250 by 250 pixels; brightfield, 40× oil-immersion objective; bone marrow aspirate smear: 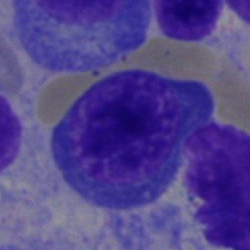

Q: What cell is this?
A: A normoblast.